Bone marrow smear:
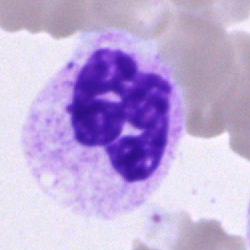

The cell shown is a segmented neutrophil.